Brightfield microscopy, 40× oil immersion; bone marrow smear
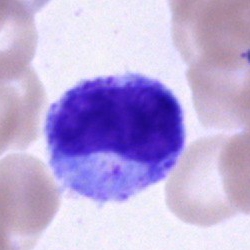

Classification: metamyelocyte.